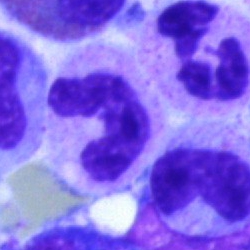Specimen: bone marrow smear.
Cell type: polymorphonuclear neutrophil.